Bone marrow smear:
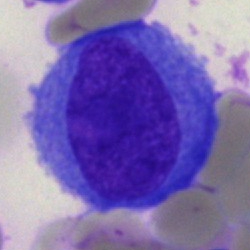Q: What is shown here?
A: A blast.